Bone marrow aspirate smear — 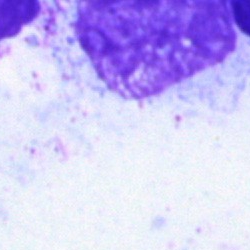 Impression — artifact.